Bone marrow smear. Brightfield, 40× oil-immersion objective
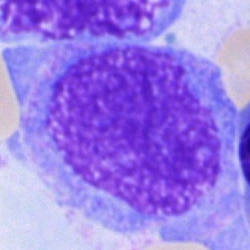

Q: What type of cell is this?
A: It is a blast.